Field centered on one cell. Pappenheim-stained. Bone marrow aspirate smear.
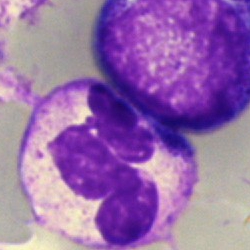 The cell is segmented neutrophil.